Bone marrow smear; 40× oil immersion; 250 by 250 pixels
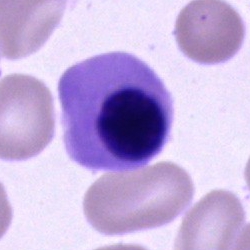 A normoblast.